Bone marrow aspirate smear: 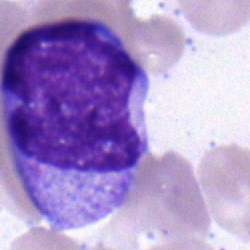

A monocyte.